Bone marrow smear · MGG-stained
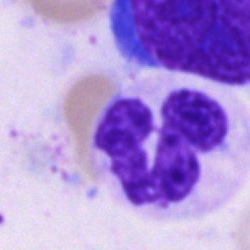

Cell at the center identified as a polymorphonuclear neutrophil.